40× oil immersion · bone marrow smear · May-Grünwald-Giemsa stain.
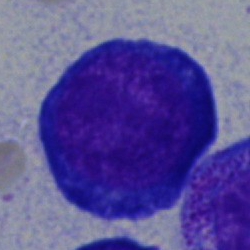

{"cell_type": "proerythroblast", "lineage": "erythroid"}